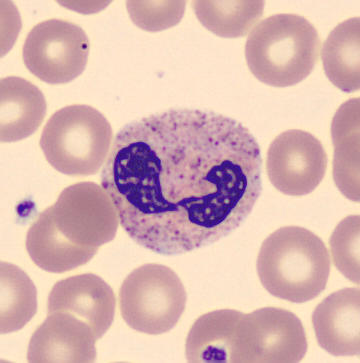Cell at the center identified as a neutrophil (segmented).